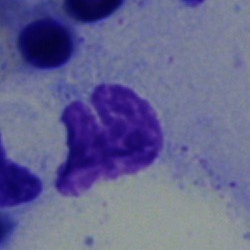

Q: What type of cell is this?
A: This is a polymorphonuclear neutrophil.